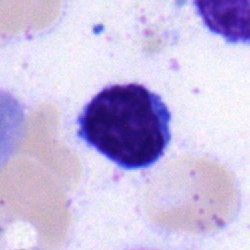

The morphological class is lymphocyte.